Peripheral blood film.
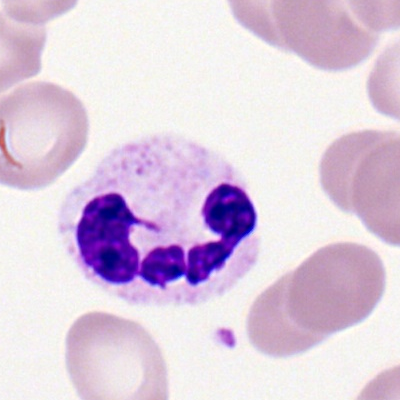
The cell type is polymorphonuclear neutrophil.